Bone marrow smear · field centered on one cell: 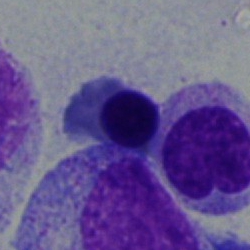

Q: What type of cell is this?
A: A nucleated red cell.